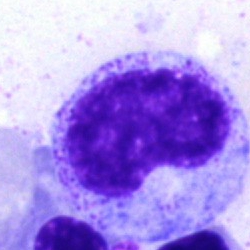 Specimen: bone marrow aspirate smear.
Classification: metamyelocyte.